Bone marrow smear. 250×250. Brightfield, 40× oil-immersion objective
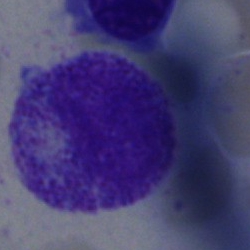 Morphology consistent with a progranulocyte.